Brightfield, 40× oil-immersion objective · bone marrow aspirate smear · Pappenheim-stained
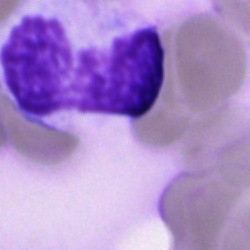This is an artifact.